Peripheral blood smear · cell of interest centered in the field
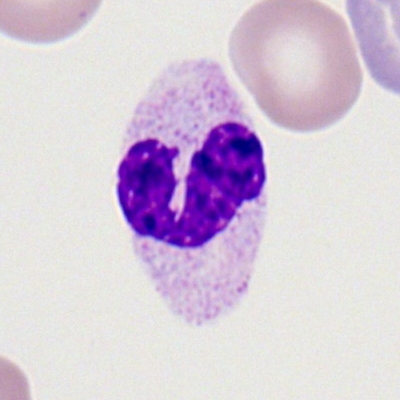A neutrophil (segmented).